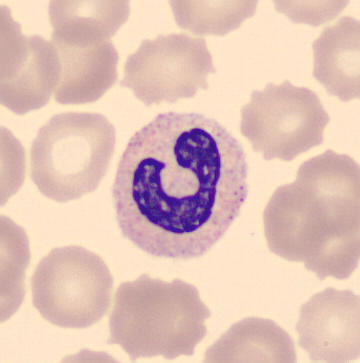

Cell — neutrophil (band).